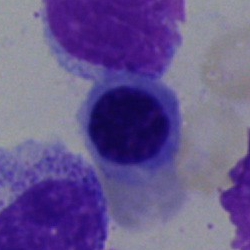The morphological class is nucleated red blood cell.